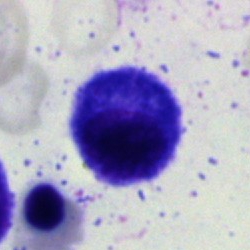Cell type — plasmacyte.